Bone marrow aspirate smear:
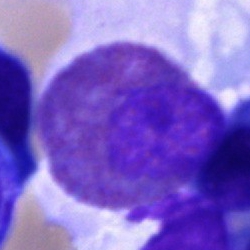
Eosinophil.